250×250 px; May-Grünwald-Giemsa stain; bone marrow smear:
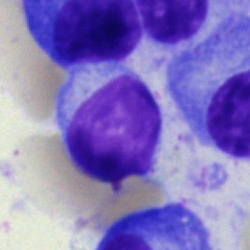
{"cell_type": "lymphocyte"}